Bone marrow aspirate smear — 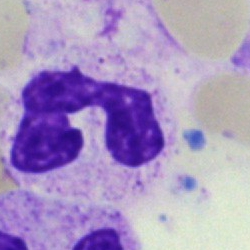

Q: What type of cell is this?
A: This is a polymorphonuclear neutrophil.